Peripheral blood film.
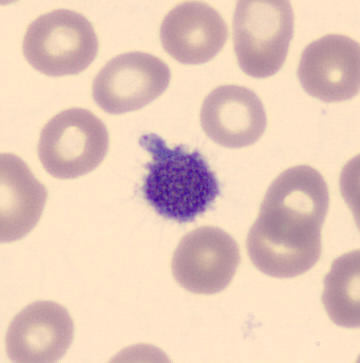
Impression → thrombocyte.